Bone marrow smear:
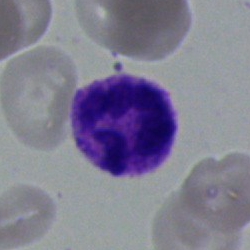Impression → neutrophil (segmented).